Bone marrow smear. Pappenheim-stained — 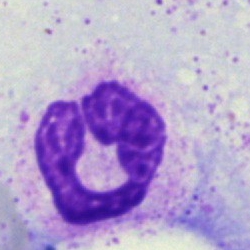
Specimen: bone marrow smear.
Morphological class: neutrophil (segmented).
Lineage: myeloid.